Bone marrow smear: 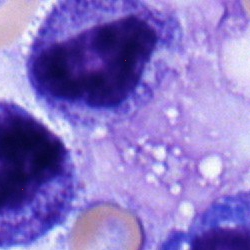A myelocyte.